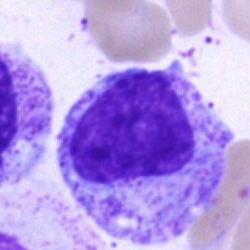 Specimen: bone marrow aspirate smear.
Classification: myelocyte.